Bone marrow aspirate smear:
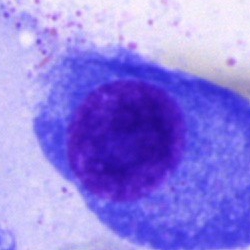 This is a plasmacyte.